Peripheral blood film
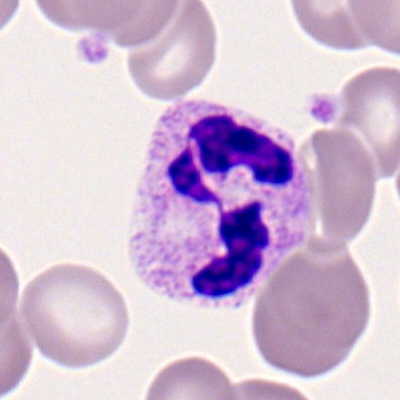Q: What is the morphological classification of this cell?
A: This is a neutrophil (segmented).